Bone marrow aspirate smear.
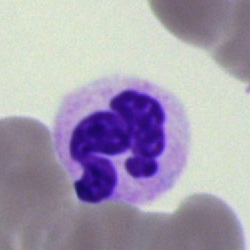
Cell: polymorphonuclear neutrophil.